Bone marrow aspirate smear; field centered on one cell: 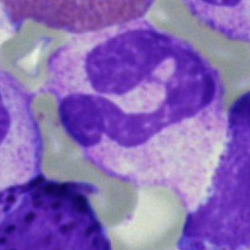The cell type is neutrophil (segmented).